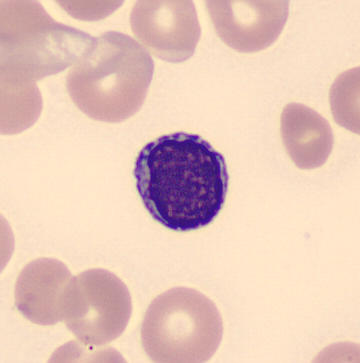
Peripheral blood smear showing a lymphocyte.